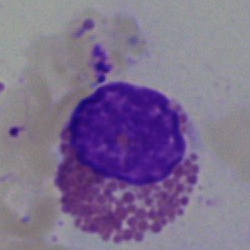

Morphological class: eosinophil.